Bone marrow aspirate smear: 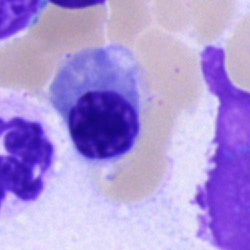

Q: What is shown here?
A: A nucleated red blood cell.